Peripheral blood film. Field centered on one cell.
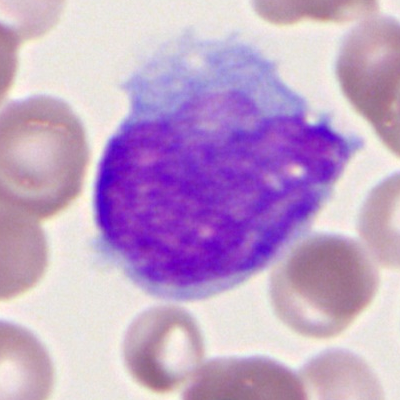

Specimen: peripheral blood smear.
Morphological class: monocyte.
Lineage: myeloid.